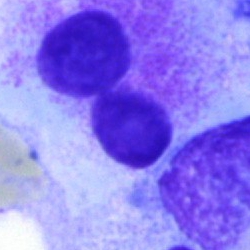
Impression — artefact.